Bone marrow aspirate smear — 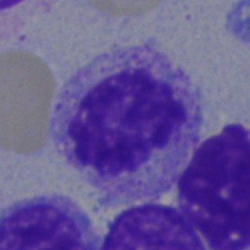
This is a nucleated red blood cell.